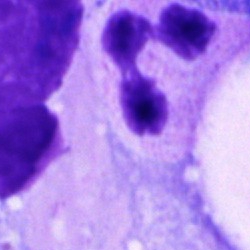
Q: Which cell type is shown here?
A: A neutrophil (segmented).